Bone marrow aspirate smear — 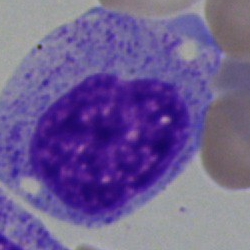Q: What is the morphological classification of this cell?
A: Stab cell.